Brightfield, 40× oil-immersion objective. Cropped around one cell. Bone marrow aspirate smear.
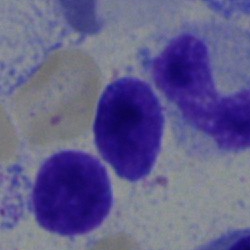Q: What cell is this?
A: Lymphocyte.